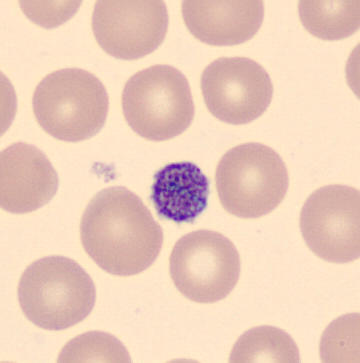

Q: What is shown here?
A: It is a platelet (thrombocyte).